Bone marrow smear. 40× objective, oil immersion — 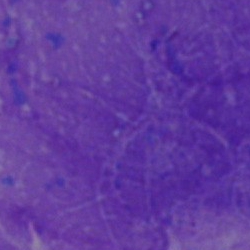Specimen: bone marrow smear.
Cell type: artefact.